Bone marrow smear: 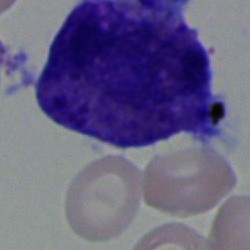
The cell shown is an eosinophilic granulocyte.